Bone marrow aspirate smear — 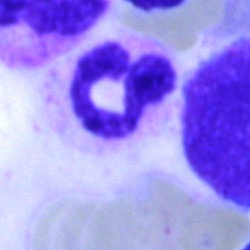Showing a segmented neutrophil.